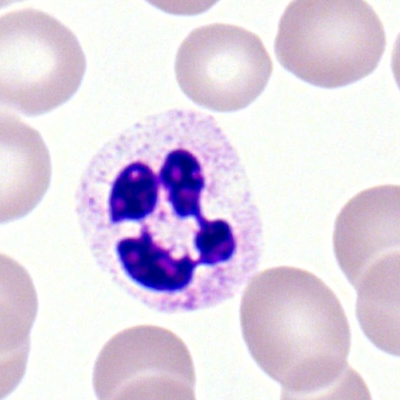
Morphology → neutrophil (segmented).